Bone marrow aspirate smear:
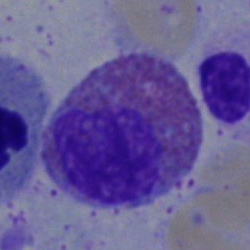

Showing an eosinophilic granulocyte.